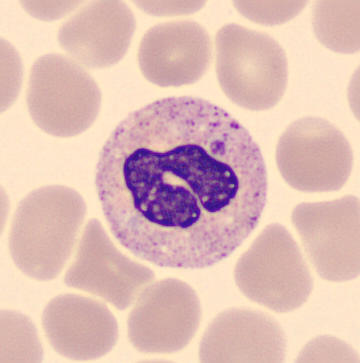
Specimen: peripheral blood film.
Classification: band-form neutrophil.
Lineage: myeloid.